Bone marrow smear. 40× oil immersion — 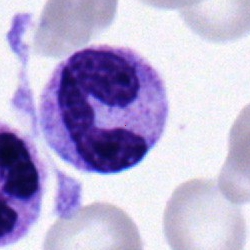

Q: What type of cell is this?
A: Stab cell.